400×400 · peripheral blood smear
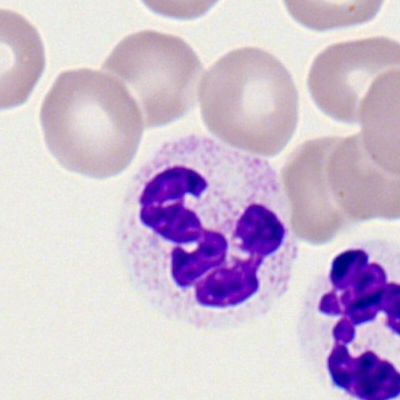The cell shown is a segmented neutrophil.